Peripheral blood film — 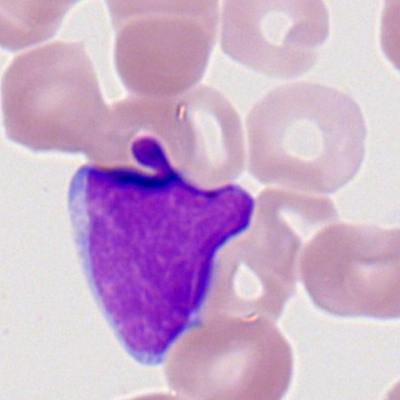Showing a myeloblast.